Bone marrow smear.
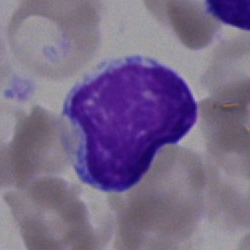

Cell = lymphocyte.